Bone marrow aspirate smear — 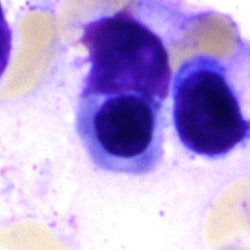
The cell is nucleated red blood cell.